Bone marrow aspirate smear: 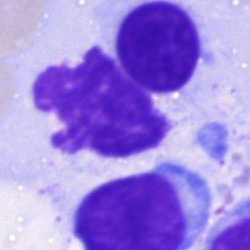
Specimen: bone marrow aspirate smear.
Classification: lymphocyte.